Pappenheim-stained · bone marrow smear · image size 250×250.
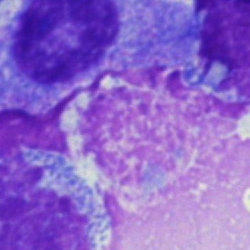
Morphology → artifact.